250×250 px; bone marrow smear — 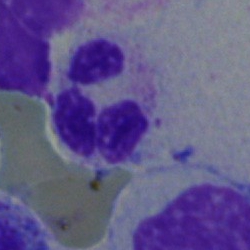

Specimen: bone marrow aspirate smear.
Cell: neutrophil (segmented).
Lineage: myeloid.